Bone marrow smear. 250×250 px.
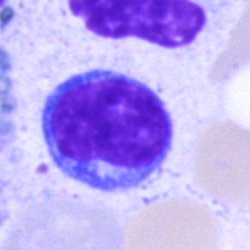Cell at the center identified as a lymphocyte.